250×250 px; bone marrow smear; brightfield microscopy, 40× oil immersion:
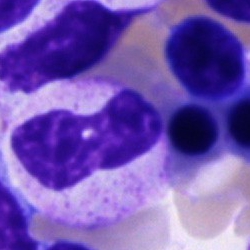
Impression → unidentifiable cell.